Pappenheim-stained. Bone marrow aspirate smear — 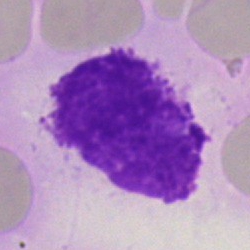 Specimen: bone marrow smear.
Morphological class: artefact.